Bone marrow smear; brightfield, 40× oil-immersion objective
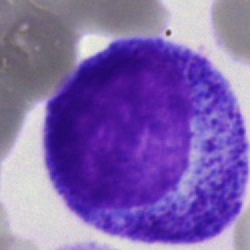Impression → promyelocyte.